Bone marrow smear:
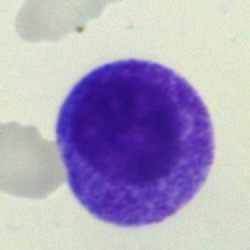Progranulocyte.